Bone marrow smear.
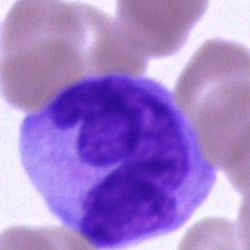Q: Identify the cell.
A: This is a monocyte.